Bone marrow smear; image size 250×250 — 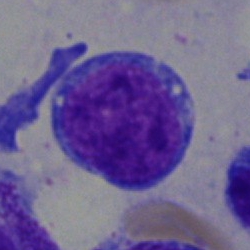
A lymphocyte.